Bone marrow smear; 250 by 250 pixels — 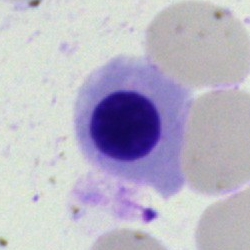 Morphological class: nucleated red cell.